40× oil immersion. Bone marrow smear. May-Grünwald-Giemsa/Pappenheim stain: 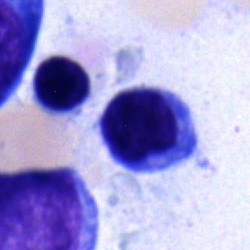

Cell: lymphocyte.